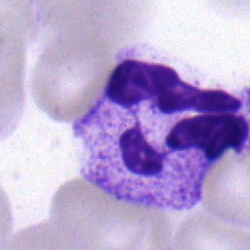 This is a segmented neutrophil.